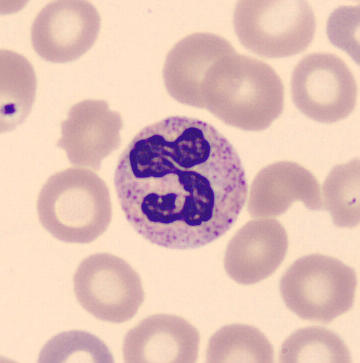

Image: 360×363 px; peripheral blood smear.
Impression — polymorphonuclear neutrophil.